Bone marrow aspirate smear. Field centered on one cell
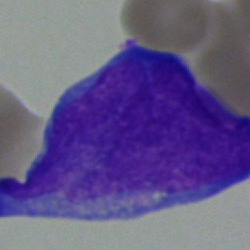 Morphology consistent with a basophilic granulocyte.